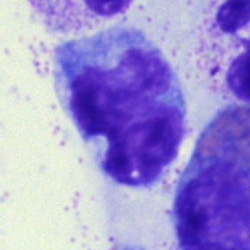Q: What is the morphological classification of this cell?
A: Monocyte.